Cropped around one cell; bone marrow aspirate smear: 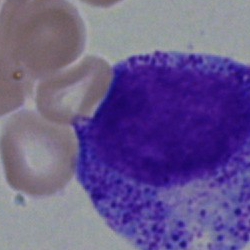

Showing a promyelocyte.